Bone marrow smear
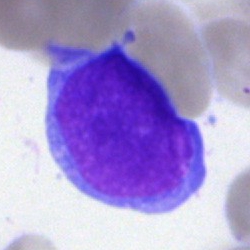

Morphology → blast.